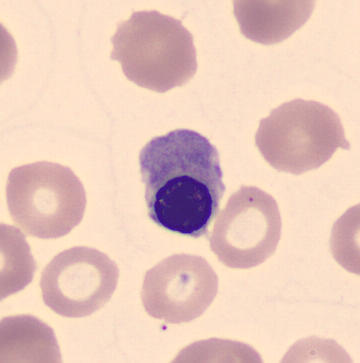 An erythroblast on a peripheral blood smear.